Bone marrow smear · cropped around one cell.
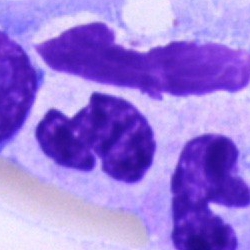

Impression — polymorphonuclear neutrophil.